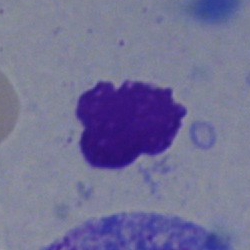

The morphological class is artifact.